Cell of interest centered in the field · bone marrow aspirate smear · Pappenheim-stained — 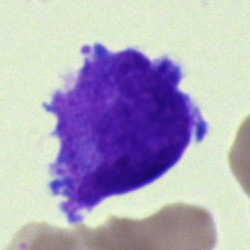

A promyelocyte.